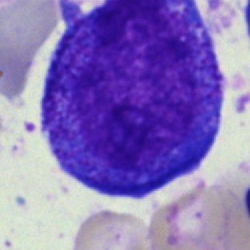Q: Which cell type is shown here?
A: It is a progranulocyte.